Single-cell crop · bone marrow smear.
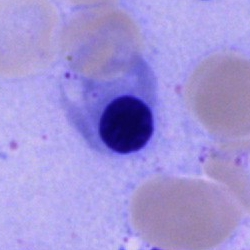

Showing a normoblast.